Image size 250×250; bone marrow smear:
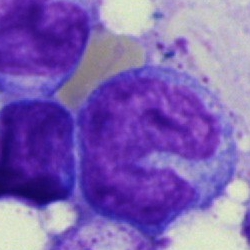
The cell shown is a monocyte.